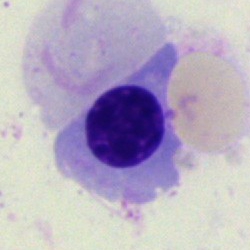

{"cell_type": "normoblast", "lineage": "erythroid"}